Bone marrow aspirate smear. Cropped around one cell:
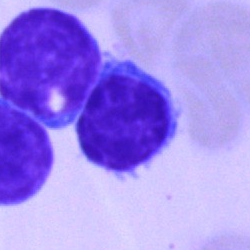

Morphology → lymphocyte.